250 by 250 pixels; bone marrow smear; brightfield, 40× oil-immersion objective.
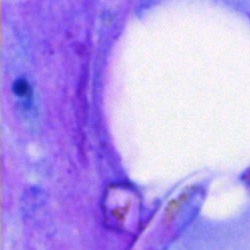

An artifact.